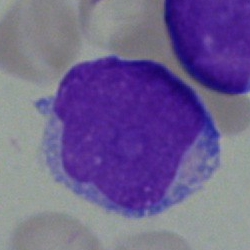
Blast.